Field centered on one cell. Brightfield, 40× oil-immersion objective. Bone marrow smear.
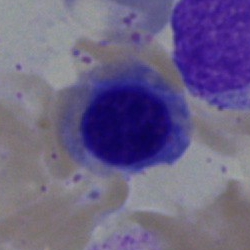
Q: What type of cell is this?
A: This is a nucleated red cell.